Bone marrow aspirate smear: 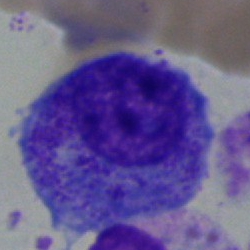
The cell shown is a promyelocyte.